Peripheral blood film:
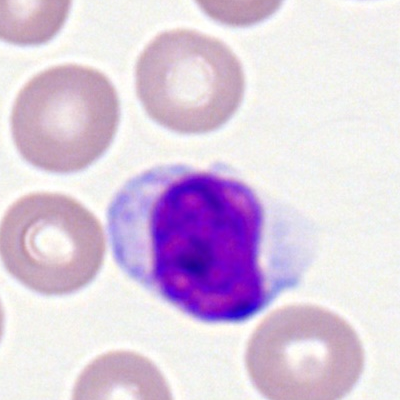

Cell: typical lymphocyte.